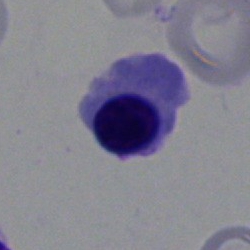The classification is nucleated red cell.